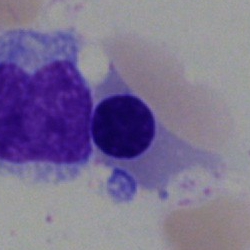 Showing a normoblast.